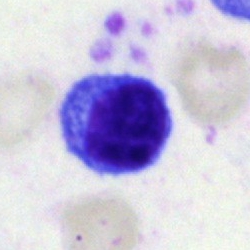

A lymphocyte on a bone marrow smear.